Bone marrow aspirate smear; Pappenheim-stained; cell of interest centered in the field:
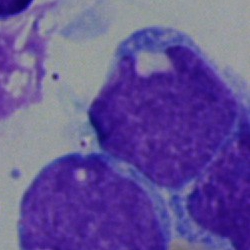

Morphology — blast cell.